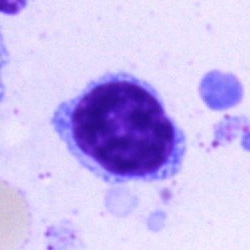 Lymphocyte.